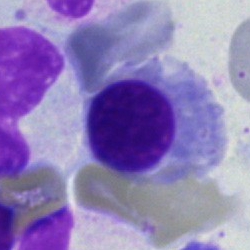
Morphology consistent with a nucleated red cell.